Bone marrow aspirate smear — 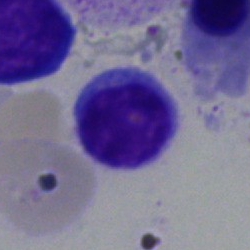
Specimen: bone marrow smear.
Cell type: lymphocyte.
Lineage: lymphoid.